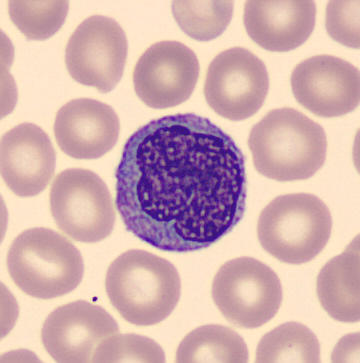
The morphological class is monocyte.
360 by 363 pixels · peripheral blood film.